Bone marrow smear · 250 by 250 pixels — 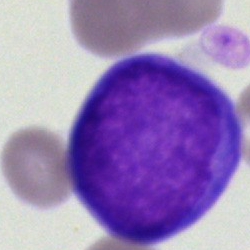 A blast.